Brightfield, 40× oil-immersion objective · bone marrow aspirate smear.
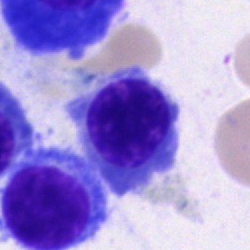Morphology → erythroblast.